Peripheral blood smear · Romanowsky-stained — 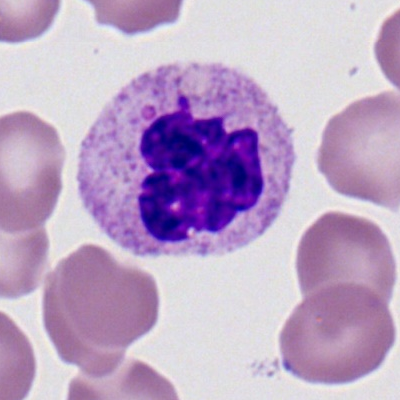
Q: What is the morphological classification of this cell?
A: A neutrophil (segmented).